Bone marrow aspirate smear: 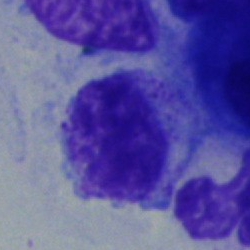 The cell shown is a metamyelocyte.